Bone marrow aspirate smear:
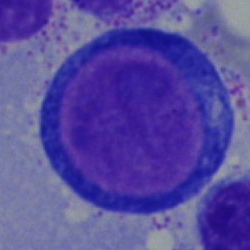Morphology consistent with a pronormoblast.